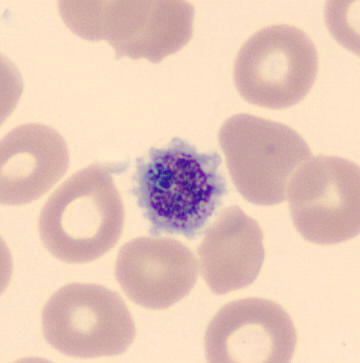Q: What is this?
A: Platelet. Acquisition: Peripheral blood smear. Automated cell imaging (CellaVision DM96).